Bone marrow aspirate smear — 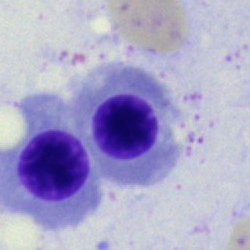
An erythroblast.